Bone marrow smear; 40× oil immersion: 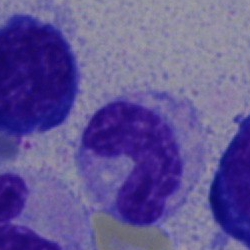{"cell_type": "band neutrophil"}